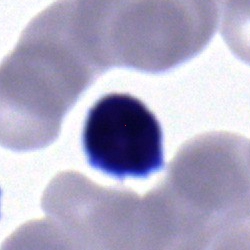 A lymphocyte.